Cropped around one cell · peripheral blood smear: 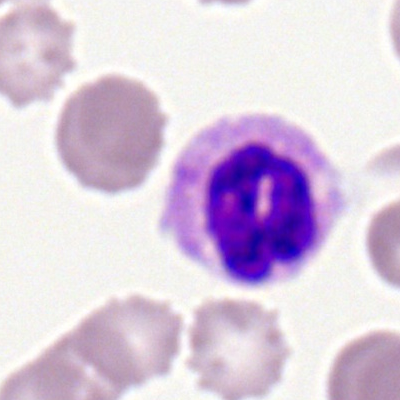

Cell at the center identified as a neutrophil (segmented).